Bone marrow smear · single-cell crop · brightfield microscopy, 40× oil immersion: 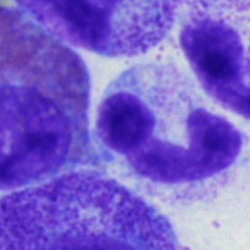 The cell type is band neutrophil.